Bone marrow aspirate smear — 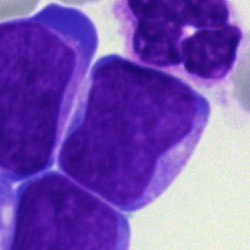The classification is blast.